400×400 px · field centered on one cell · peripheral blood smear.
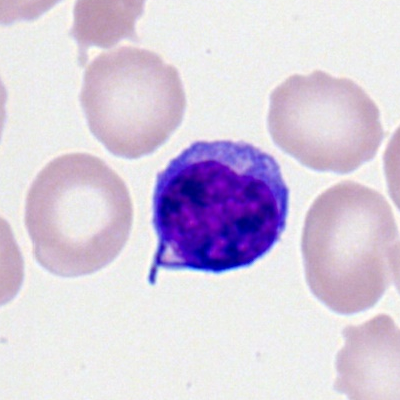

Classification = lymphocyte.